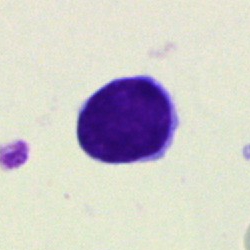 The morphological class is lymphocyte.